Field centered on one cell · Pappenheim-stained · bone marrow smear: 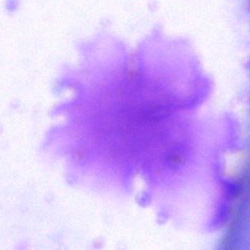

Cell at the center identified as an artefact.